Bone marrow smear — 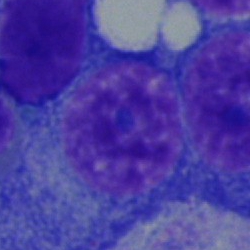
Impression → plasmacyte.